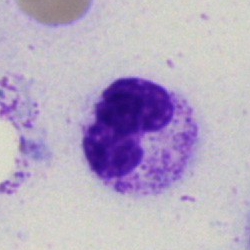 Morphology — neutrophil (segmented).